Single-cell crop. Bone marrow smear.
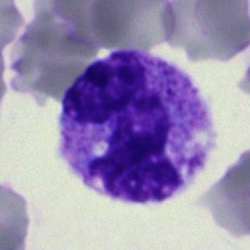

This is a segmented neutrophil.